CellaVision DM96 digital cell image; May Grünwald-Giemsa stain; peripheral blood smear: 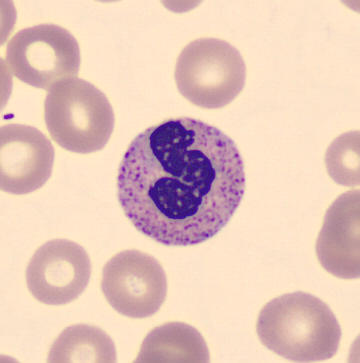

Q: What is this?
A: Neutrophil (band).